Brightfield microscopy, 40× oil immersion. Bone marrow smear.
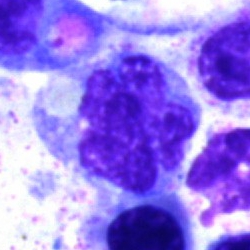
Morphology → monocyte.